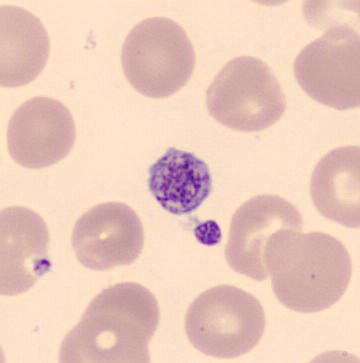 {"cell_type": "platelet (thrombocyte)"}